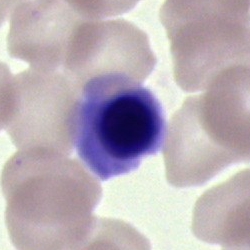
Showing an unidentifiable cell.